Bone marrow aspirate smear:
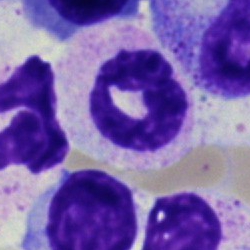 The cell shown is a segmented neutrophil.